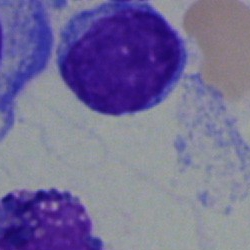Specimen: bone marrow smear.
Cell: lymphocyte.
Lineage: lymphoid.